Field centered on one cell; 40× objective, oil immersion; bone marrow aspirate smear: 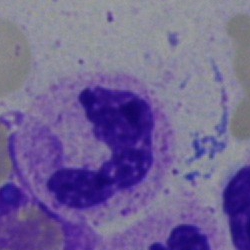Classification: segmented neutrophil.